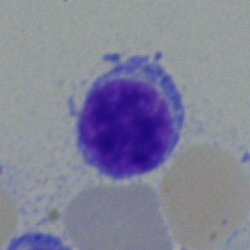Classification: lymphocyte.